Bone marrow smear
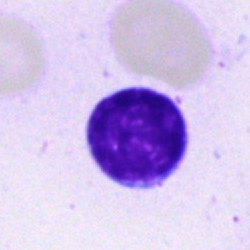 Cell — lymphocyte.